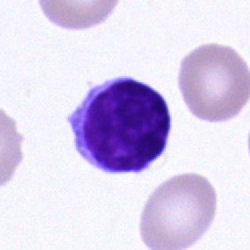
Specimen: bone marrow aspirate smear.
Cell type: lymphocyte.
Lineage: lymphoid.